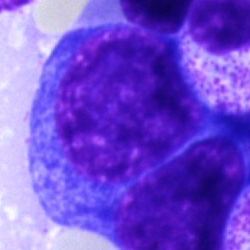
This is a normoblast.